Bone marrow smear: 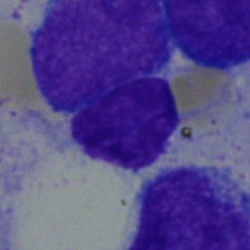Cell = lymphocyte.